Bone marrow smear. 250×250 px — 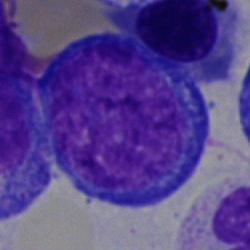

Cell = proerythroblast.